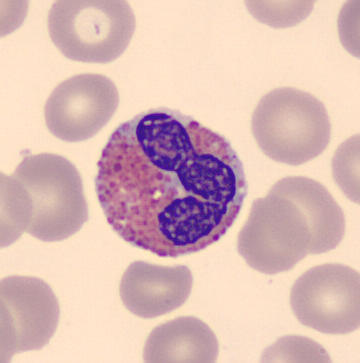 Q: What is this?
A: An eosinophilic granulocyte.
Image: Peripheral blood smear.